Bone marrow smear — 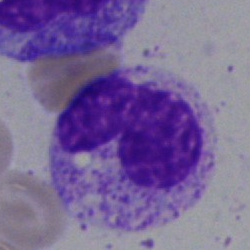

Specimen: bone marrow smear.
Cell type: band-form neutrophil.